Bone marrow aspirate smear · 250 by 250 pixels:
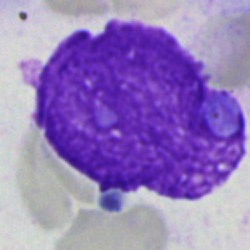An artifact.